Bone marrow smear: 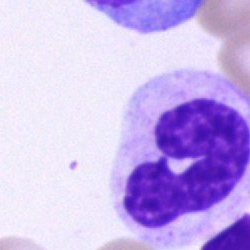Specimen: bone marrow aspirate smear.
Classification: band-form neutrophil.
Lineage: myeloid.